Bone marrow smear — 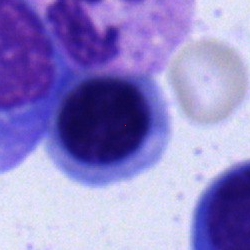 Morphological class = nucleated red blood cell.